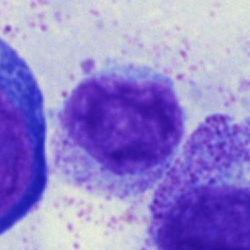Showing a myelocyte.